Bone marrow aspirate smear — 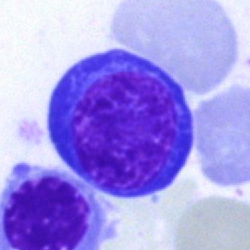 A nucleated red cell.